Bone marrow aspirate smear: 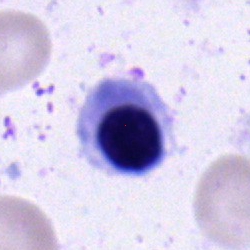 Showing a nucleated red blood cell.